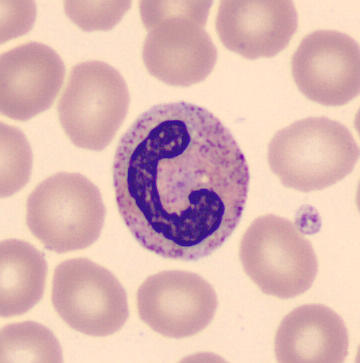
Q: What cell is this?
A: This is a band-form neutrophil.